Bone marrow smear · cropped around one cell.
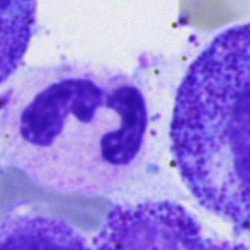The classification is neutrophil (segmented).